Bone marrow smear; brightfield microscopy, 40× oil immersion
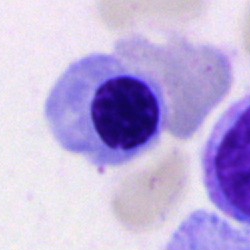The cell shown is a normoblast.